Bone marrow smear; single-cell crop:
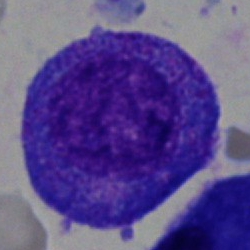

This is a progranulocyte.